Bone marrow smear — 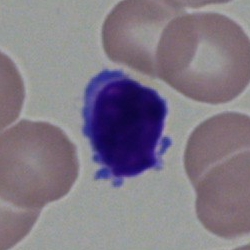

The cell shown is a lymphocyte.